Brightfield microscopy, 40× oil immersion. Pappenheim-stained. Bone marrow smear: 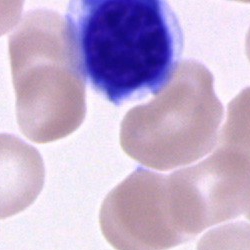
Showing an unidentifiable cell.